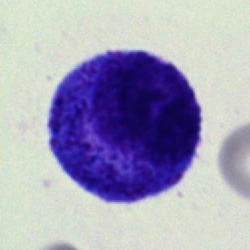 {"cell_type": "polymorphonuclear neutrophil"}